Bone marrow aspirate smear.
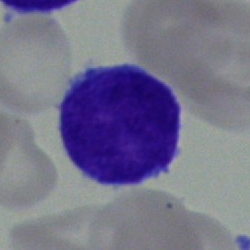

Cell at the center identified as a blast.